Bone marrow aspirate smear · single-cell crop · May-Grünwald-Giemsa/Pappenheim stain — 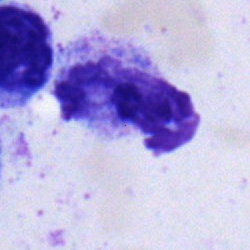
The cell shown is a polymorphonuclear neutrophil.